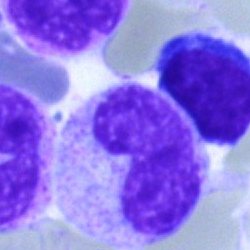

Bone marrow aspirate smear, cell at the center — band-form neutrophil.